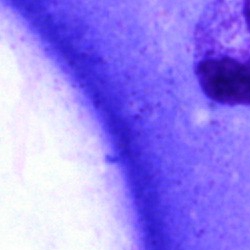
{"cell_type": "artifact"}